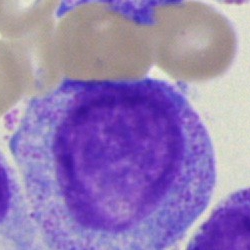Progranulocyte.